Cropped around one cell. Bone marrow aspirate smear — 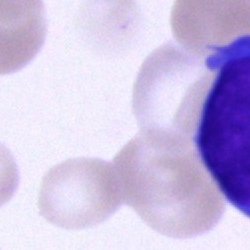

The cell type is unidentifiable cell.